Cropped around one cell. Brightfield, 40× oil-immersion objective. Bone marrow smear — 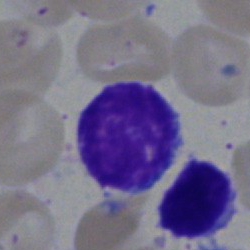 Q: Identify the cell.
A: This is a lymphocyte.